Bone marrow aspirate smear
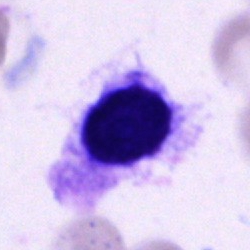
An unidentifiable cell.